Bone marrow smear
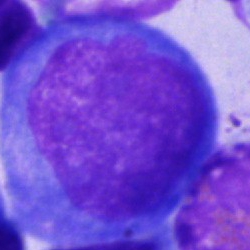

The morphological class is blast cell.